Bone marrow aspirate smear: 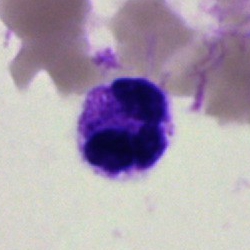Showing a polymorphonuclear neutrophil.